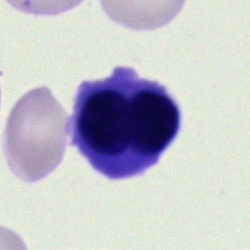

Specimen: bone marrow aspirate smear.
Cell type: nucleated red cell.
Lineage: erythroid.